Romanowsky-stained. Image size 400×400. Peripheral blood smear — 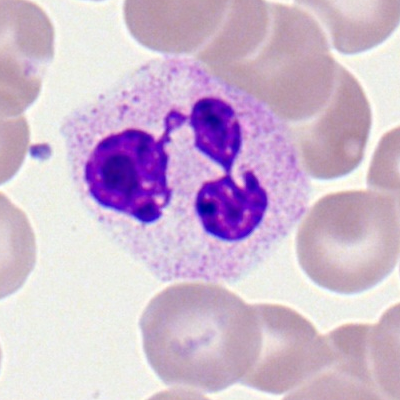 Specimen: peripheral blood smear.
Morphological class: segmented neutrophil.